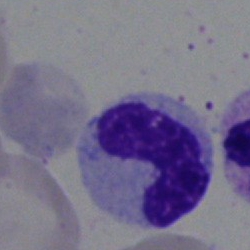{"cell_type": "neutrophil (band)", "lineage": "myeloid"}